Field centered on one cell. Bone marrow aspirate smear. 40× oil immersion.
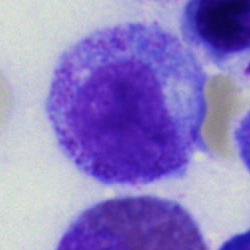

Showing a promyelocyte.